Bone marrow aspirate smear
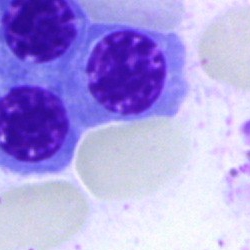

Showing a nucleated red cell.